Bone marrow aspirate smear:
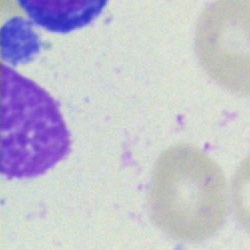
Cell: artefact.